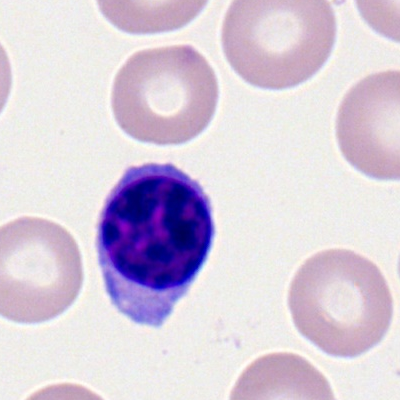This is a typical lymphocyte.